Bone marrow smear. May-Grünwald-Giemsa stain
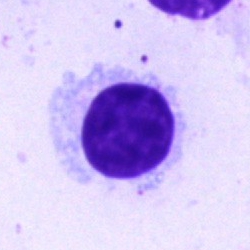 Morphological class — lymphocyte.